Bone marrow smear — 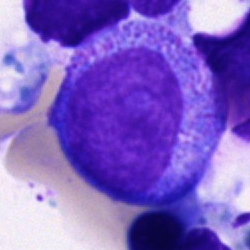

Q: Identify the cell.
A: It is a promyelocyte.